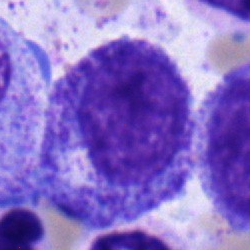Specimen: bone marrow aspirate smear.
Cell: myelocyte.
Lineage: myeloid.